Peripheral blood film; CellaVision DM96 digital cell image:
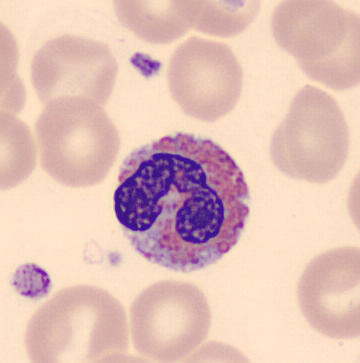

Q: What is shown here?
A: Eosinophilic granulocyte.